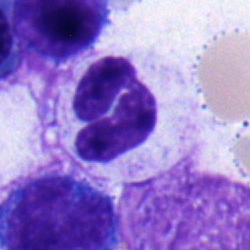Specimen: bone marrow smear.
Cell type: monocyte.